Bone marrow smear
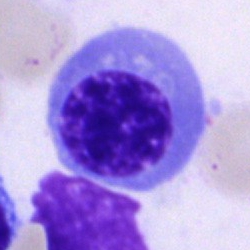Impression → erythroblast.